May-Grünwald-Giemsa/Pappenheim stain · single-cell crop · bone marrow aspirate smear:
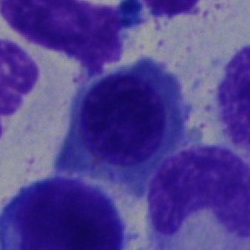 Morphology consistent with a nucleated red blood cell.